Peripheral blood film — 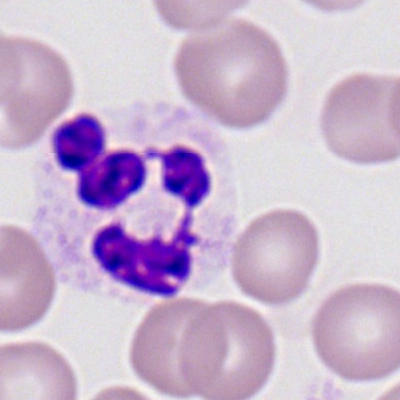Specimen: peripheral blood film.
Cell type: neutrophil (segmented).